Peripheral blood film · single-cell crop
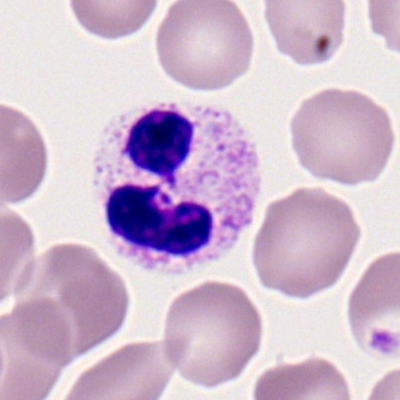

Cell at the center identified as a neutrophil (segmented).